Bone marrow smear:
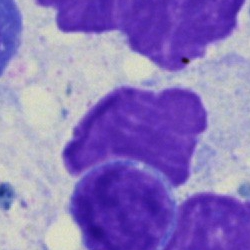
This is an artefact.